Peripheral blood smear. Single-cell crop.
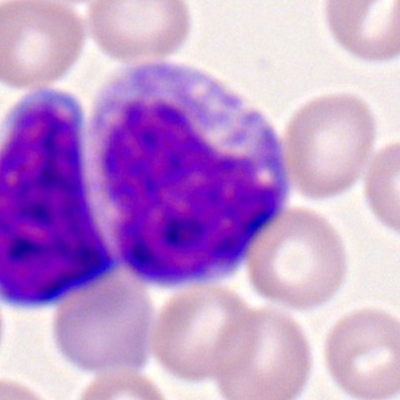Cell at the center identified as a monocyte.